Peripheral blood film. Image size 400×400:
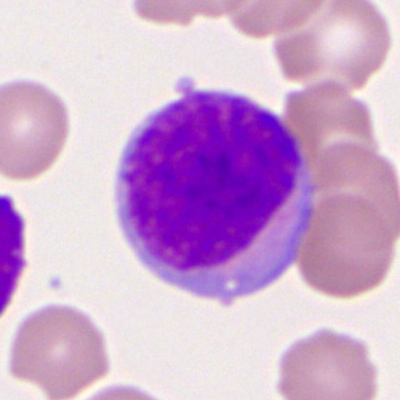 Q: What is shown here?
A: Myeloid blast.